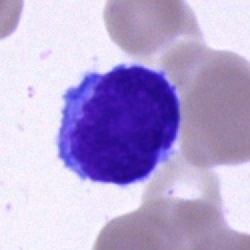

A lymphocyte.